100× oil immersion. Peripheral blood film: 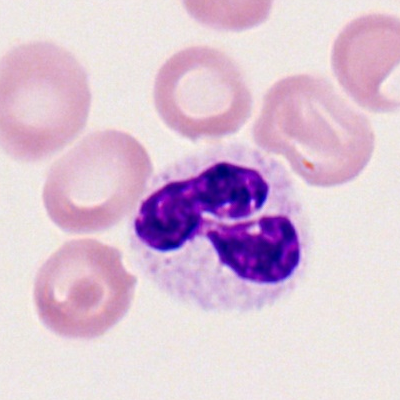
Morphology consistent with a polymorphonuclear neutrophil.